Brightfield microscopy, 40× oil immersion; single-cell crop; bone marrow smear
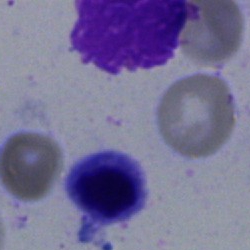 A nucleated red blood cell.